Bone marrow aspirate smear
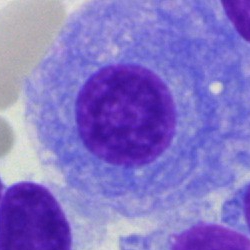

Specimen: bone marrow aspirate smear.
Cell: plasmacyte.
Lineage: lymphoid.